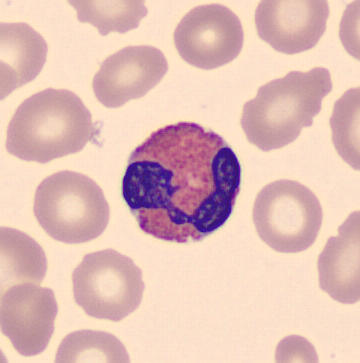
Classification: eosinophil. Preparation: Peripheral blood smear.